Image size 250×250; bone marrow smear; cell of interest centered in the field: 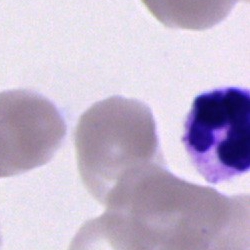

Morphological class = polymorphonuclear neutrophil.